Bone marrow smear.
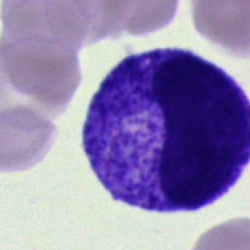Classification — promyelocyte.